Image size 250×250; bone marrow aspirate smear: 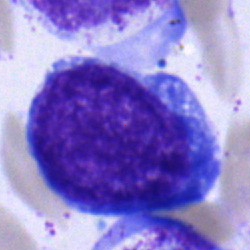

Cell type — proerythroblast.